Bone marrow smear — 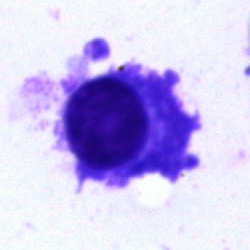 Specimen: bone marrow aspirate smear.
Cell type: plasma cell.
Lineage: lymphoid.